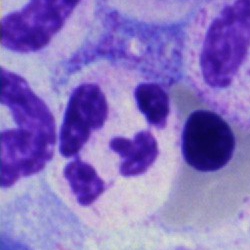 Morphological class: polymorphonuclear neutrophil.